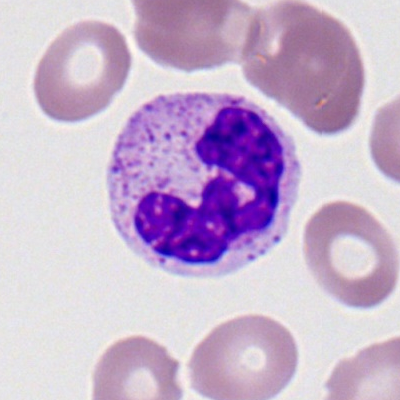 Cell = polymorphonuclear neutrophil.